Image size 250×250. Bone marrow smear. Cropped around one cell:
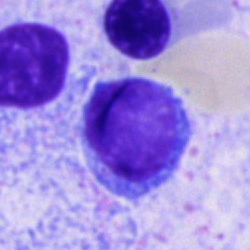 Morphology consistent with a lymphocyte.